Bone marrow aspirate smear — 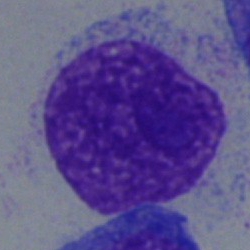

Impression — blast.